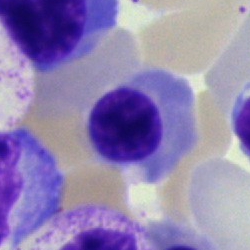
Specimen: bone marrow smear.
Cell: nucleated red blood cell.